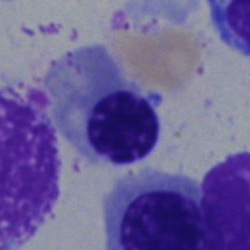 Q: Identify the cell.
A: Nucleated red blood cell.